May-Grünwald-Giemsa stain. Field centered on one cell. Bone marrow smear.
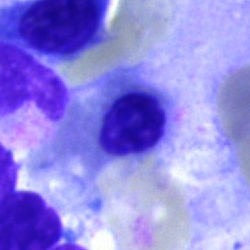
Nucleated red blood cell.